Bone marrow aspirate smear. Cell of interest centered in the field: 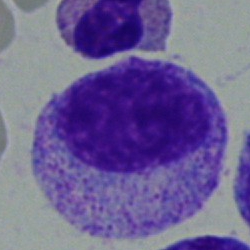 Cell at the center identified as a myelocyte.